250×250 px · bone marrow smear: 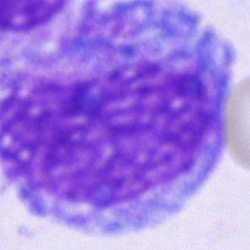The cell is artifact.